Bone marrow smear
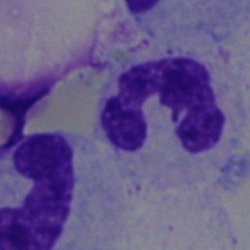
Specimen: bone marrow aspirate smear.
Classification: segmented neutrophil.
Lineage: myeloid.